Bone marrow smear.
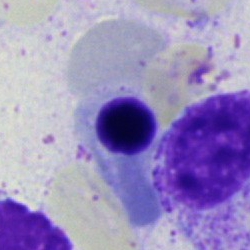

This is a normoblast.